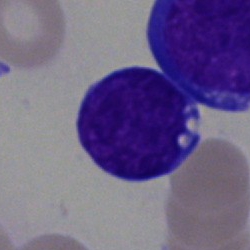Impression — blast.